Bone marrow aspirate smear: 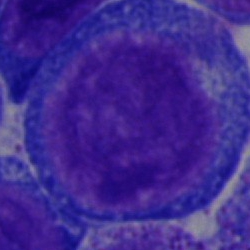Morphology → pronormoblast.